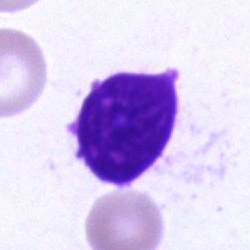 Artefact.